Pappenheim-stained; bone marrow aspirate smear: 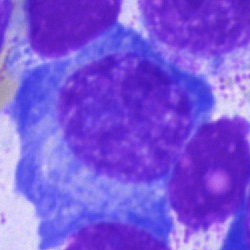Showing a plasma cell.